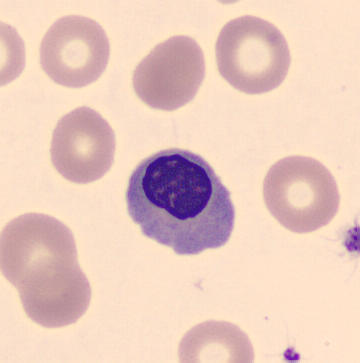

The cell is erythroblast.
Acquisition: Peripheral blood smear.